Bone marrow aspirate smear. Image size 250×250. 40× objective, oil immersion: 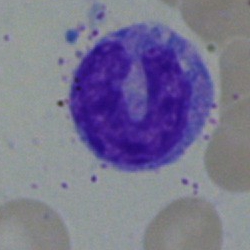 Morphology consistent with a monocyte.